Bone marrow aspirate smear · brightfield microscopy, 40× oil immersion · image size 250×250:
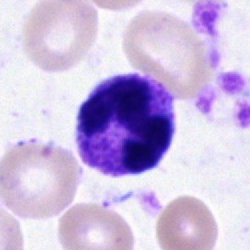
Morphology → segmented neutrophil.